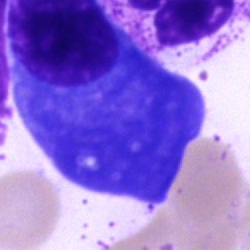 Classification — plasma cell.